Bone marrow aspirate smear. Brightfield, 40× oil-immersion objective: 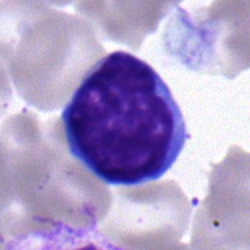
Q: What is the morphological classification of this cell?
A: A lymphocyte.